MGG-stained; 40× oil immersion; bone marrow aspirate smear
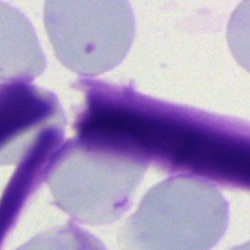 Q: What is shown here?
A: It is an artifact.